Bone marrow aspirate smear; image size 250×250
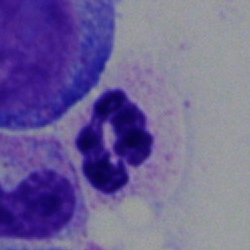 The cell shown is a neutrophil (segmented).